Bone marrow aspirate smear: 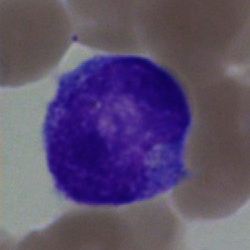

Showing a blast.